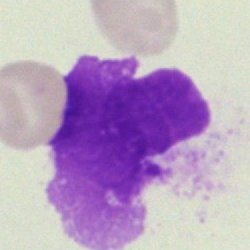The cell shown is an artifact.